Bone marrow aspirate smear — 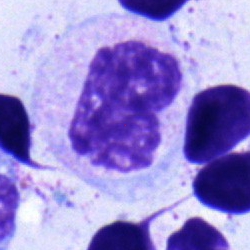Q: What is shown here?
A: A metamyelocyte.